May-Grünwald-Giemsa/Pappenheim stain; bone marrow smear.
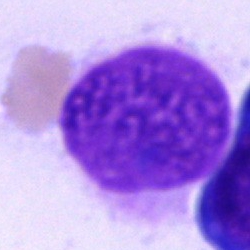
Morphology consistent with an artefact.